Bone marrow aspirate smear — 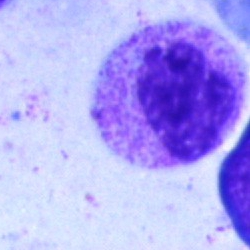
Specimen: bone marrow smear.
Cell type: myelocyte.
Lineage: myeloid.